250 by 250 pixels; bone marrow smear — 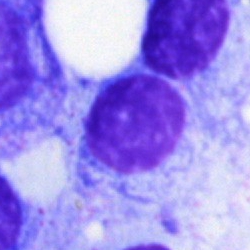

Q: Identify the cell.
A: This is a lymphocyte.